Bone marrow aspirate smear:
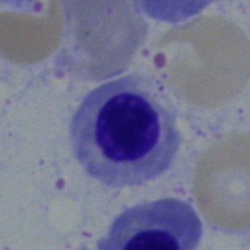Impression — erythroblast.